Bone marrow aspirate smear:
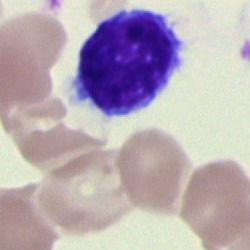

Q: What is shown here?
A: Lymphocyte.